May-Grünwald-Giemsa stain. Bone marrow aspirate smear: 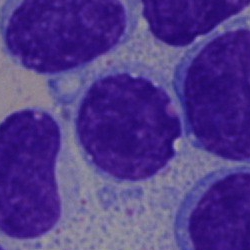This is a lymphocyte.